Bone marrow smear.
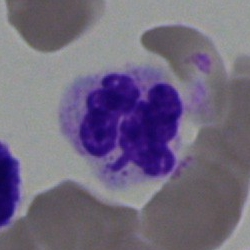
Q: What type of cell is this?
A: A neutrophil (segmented).